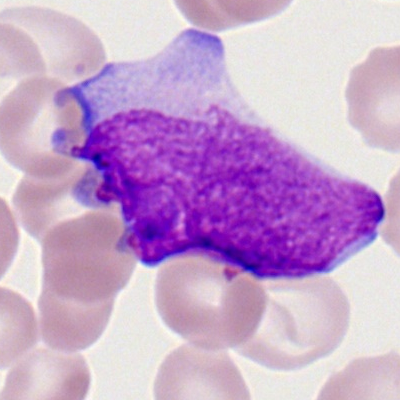

The morphological class is myeloid blast.